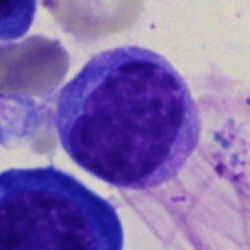Morphology → monocyte.